Bone marrow smear.
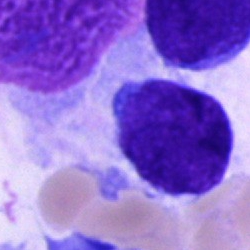

The cell type is blast.